Bone marrow aspirate smear
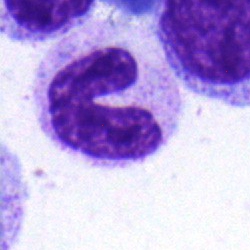Impression → band neutrophil.